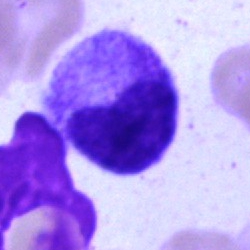 Specimen: bone marrow aspirate smear.
Cell type: metamyelocyte.
Lineage: myeloid.